Bone marrow smear — 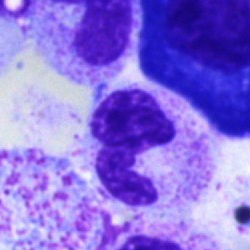Morphological class — band neutrophil.